Bone marrow smear: 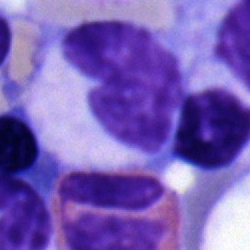 This is a neutrophil (band).